Field centered on one cell. Bone marrow aspirate smear. Brightfield, 40× oil-immersion objective — 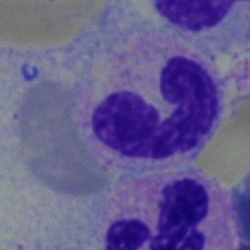

Specimen: bone marrow aspirate smear.
Classification: neutrophil (band).